May-Grünwald-Giemsa/Pappenheim stain; bone marrow smear — 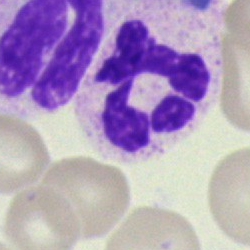

Q: What is the morphological classification of this cell?
A: It is a segmented neutrophil.